Brightfield, 40× oil-immersion objective; bone marrow smear
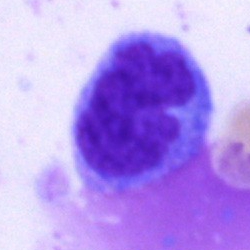The cell shown is a monocyte.